Image size 250×250; bone marrow aspirate smear; brightfield microscopy, 40× oil immersion — 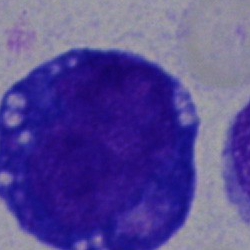
Morphology consistent with a blast cell.